Bone marrow smear: 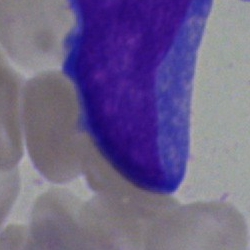 Q: What type of cell is this?
A: It is a blast.